Pappenheim-stained · bone marrow smear
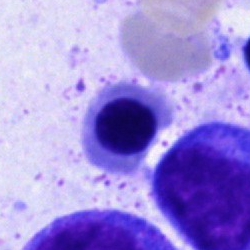 Cell at the center identified as a normoblast.